Bone marrow aspirate smear: 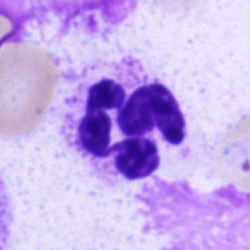
Specimen: bone marrow smear.
Morphological class: neutrophil (segmented).